Bone marrow aspirate smear · cell of interest centered in the field
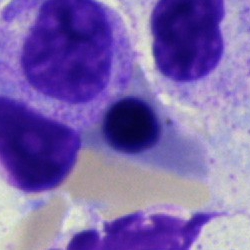

Q: What is shown here?
A: Erythroblast.